Bone marrow smear · 40× objective, oil immersion.
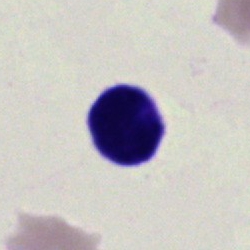

This is an artefact.